Cell of interest centered in the field. MGG-stained. Bone marrow smear
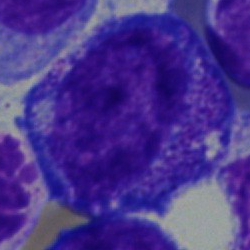
Morphological class: promyelocyte.